Bone marrow smear · Pappenheim-stained.
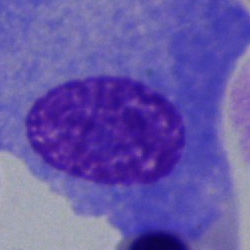Showing a plasmacyte.